Peripheral blood smear:
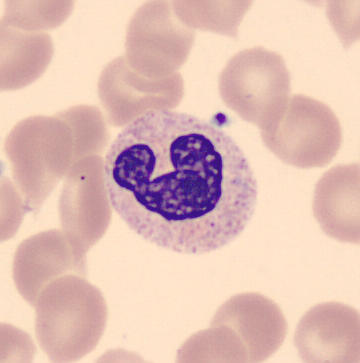

Q: What type of cell is this?
A: It is a segmented neutrophil.